Bone marrow smear: 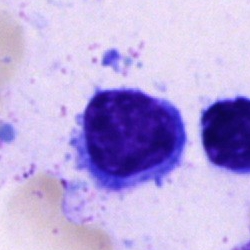Morphology — lymphocyte.